Single-cell crop. Bone marrow aspirate smear:
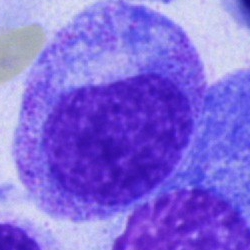
The cell shown is a promyelocyte.